Bone marrow aspirate smear — 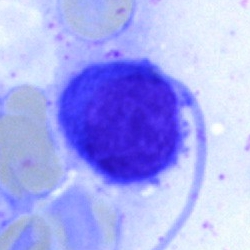

Showing an unidentifiable cell.